Peripheral blood smear — 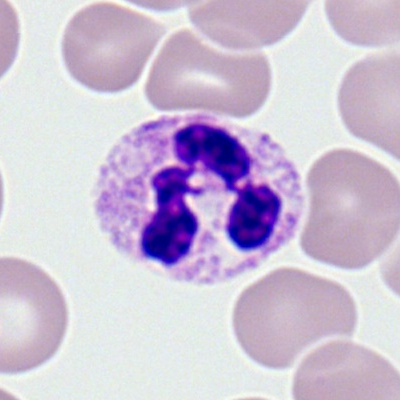

Specimen: peripheral blood smear.
Cell type: polymorphonuclear neutrophil.